Pappenheim-stained; bone marrow smear
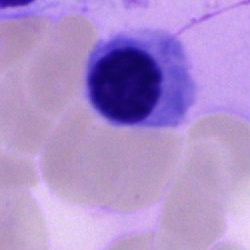

This is a nucleated red blood cell.